Single-cell crop. Bone marrow smear: 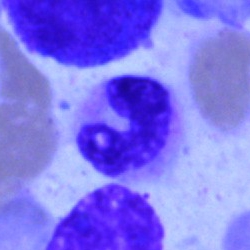Cell type = neutrophil (band).